Bone marrow smear. Brightfield, 40× oil-immersion objective — 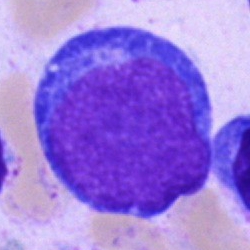 The cell type is pronormoblast.